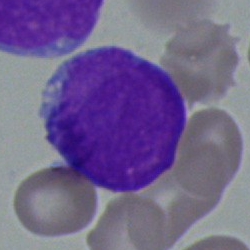 Cell — blast.